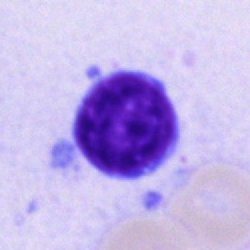Cell type — lymphocyte.